Bone marrow smear: 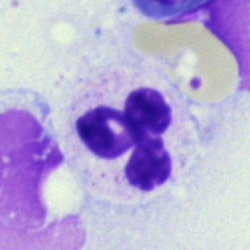

Morphology — polymorphonuclear neutrophil.